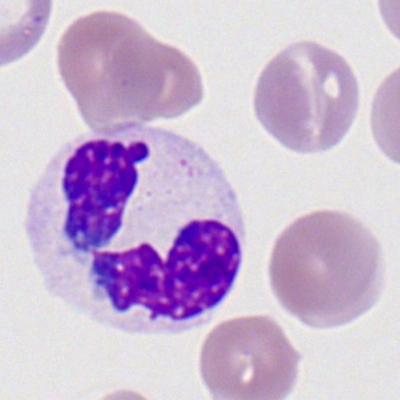

Specimen: peripheral blood film.
Morphological class: neutrophil (segmented).
Lineage: myeloid.